Bone marrow smear:
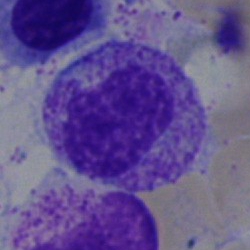
The cell shown is a metamyelocyte.